Pappenheim-stained · bone marrow smear · 40× oil immersion — 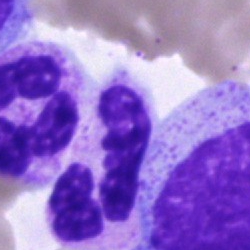
Impression — polymorphonuclear neutrophil.